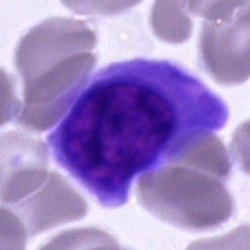

Bone marrow smear showing a normoblast.